Bone marrow aspirate smear; 250×250
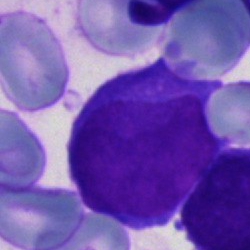

Q: What type of cell is this?
A: A blast.